Bone marrow aspirate smear: 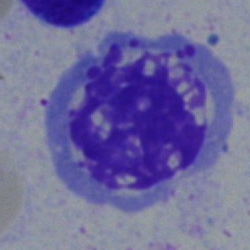

Q: What cell is this?
A: This is a normoblast.